Bone marrow aspirate smear — 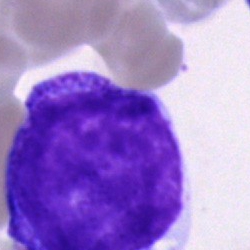The cell type is blast cell.